Bone marrow aspirate smear: 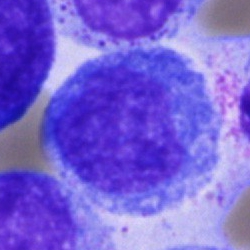 {"cell_type": "progranulocyte", "lineage": "myeloid"}